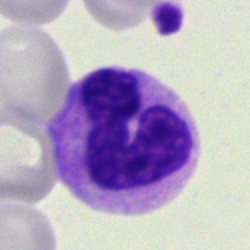

Morphological class — neutrophil (segmented).